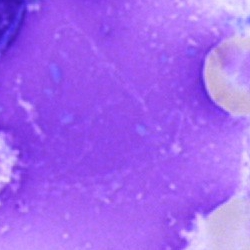
Bone marrow smear showing an artefact.